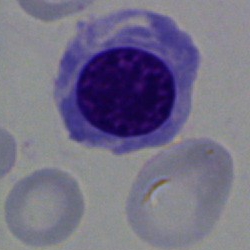Cell type = erythroblast.